Bone marrow smear: 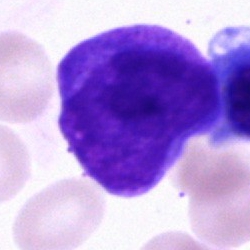 Q: Identify the cell.
A: It is a blast.